Bone marrow aspirate smear.
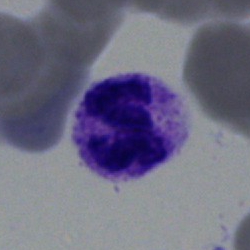

Specimen: bone marrow aspirate smear.
Classification: neutrophil (segmented).
Lineage: myeloid.